Bone marrow smear — 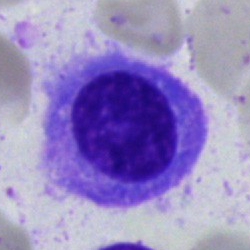

Plasma cell.